Bone marrow smear.
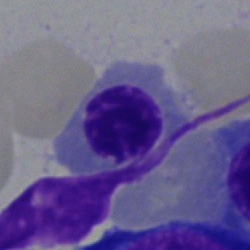

Q: Identify the cell.
A: It is a normoblast.